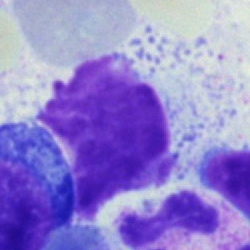 Morphology — artefact.